Bone marrow aspirate smear
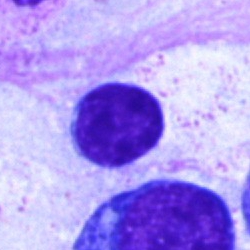

Morphological class — lymphocyte.